Bone marrow smear.
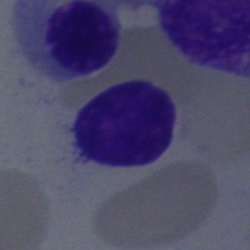

Q: What cell is this?
A: Lymphocyte.